Image size 250×250; bone marrow smear
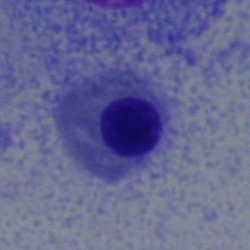

The morphological class is nucleated red cell.